Bone marrow smear · MGG-stained:
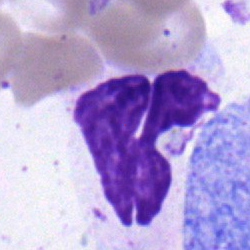
Classification = neutrophil (segmented).